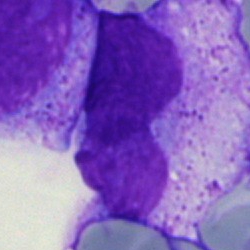 Q: What is shown here?
A: This is an artifact.